40× objective, oil immersion · bone marrow smear — 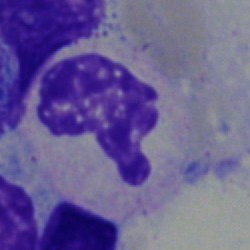A neutrophil (segmented).